Bone marrow aspirate smear · 40× objective, oil immersion · MGG-stained — 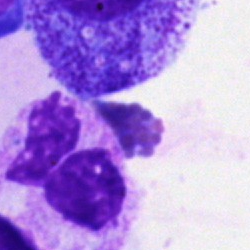A segmented neutrophil.